Single-cell crop; bone marrow aspirate smear — 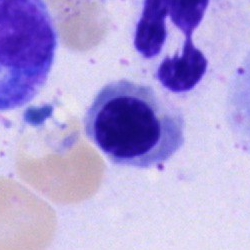 The cell shown is a normoblast.